Bone marrow aspirate smear.
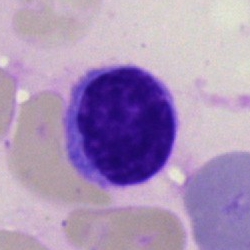 Cell: lymphocyte.